Bone marrow smear. Field centered on one cell.
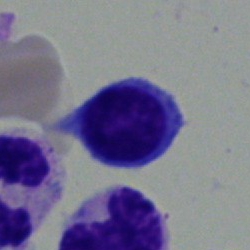 A lymphocyte.